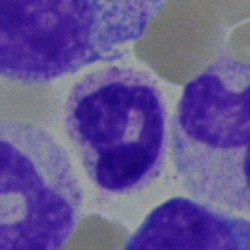
Impression → segmented neutrophil.